40× oil immersion · bone marrow smear
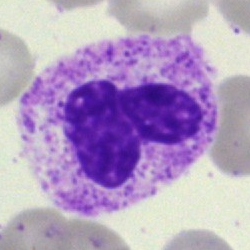Q: What type of cell is this?
A: This is a segmented neutrophil.